Peripheral blood film
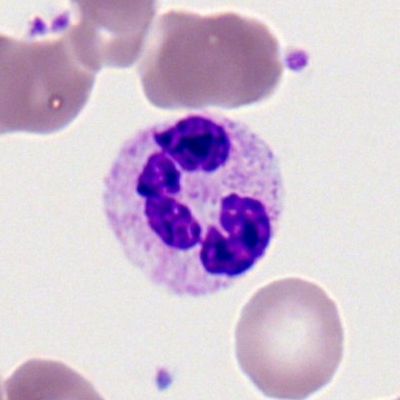 Specimen: peripheral blood smear.
Cell type: polymorphonuclear neutrophil.
Lineage: myeloid.